May-Grünwald-Giemsa stain · bone marrow smear · 40× objective, oil immersion:
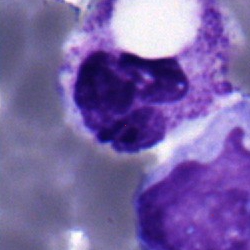

Cell at the center identified as a band-form neutrophil.